Bone marrow aspirate smear:
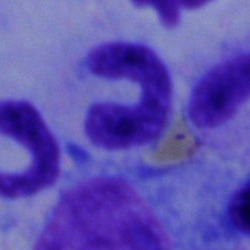
Showing a stab cell.